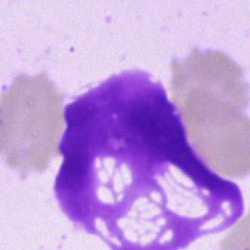

Q: What is shown here?
A: Artefact.